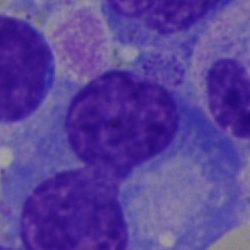 Morphological class = plasmacyte.